Brightfield, 40× oil-immersion objective; bone marrow smear; image size 250×250.
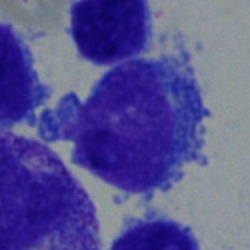

Lymphocyte.